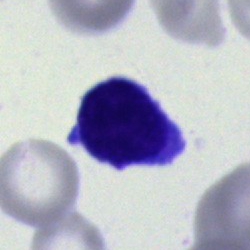 The cell type is blast cell.